Image size 250×250 · bone marrow smear: 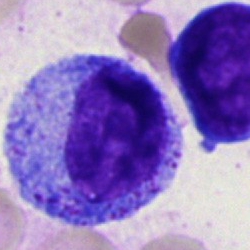
A promyelocyte.